Bone marrow smear
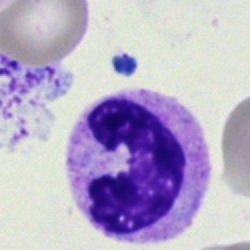

Showing a band neutrophil.